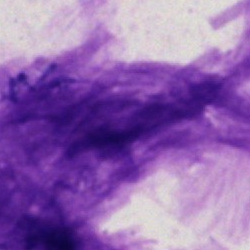
The classification is artifact.